Bone marrow aspirate smear; brightfield, 40× oil-immersion objective; Pappenheim-stained — 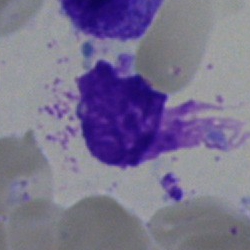
This is an artefact.